Bone marrow aspirate smear
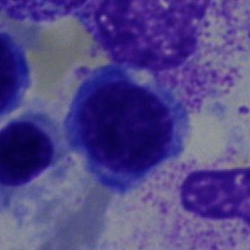
Cell at the center identified as an erythroblast.